Bone marrow smear.
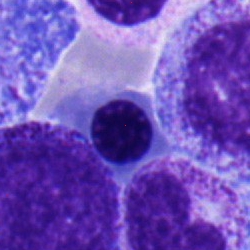 This is a nucleated red cell.